Bone marrow smear — 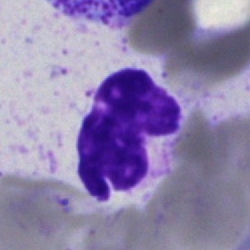
The morphological class is segmented neutrophil.